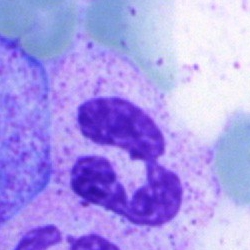Q: What is the morphological classification of this cell?
A: It is a segmented neutrophil.